Bone marrow aspirate smear · MGG-stained · brightfield, 40× oil-immersion objective:
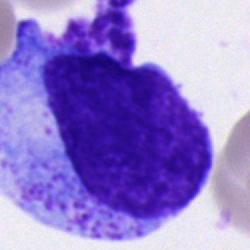

Morphology — promyelocyte.